Bone marrow aspirate smear · field centered on one cell · image size 250×250
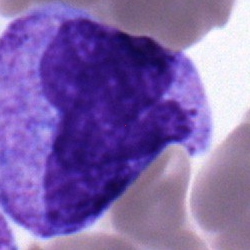 A metamyelocyte.